May-Grünwald-Giemsa stain · brightfield microscopy, 40× oil immersion · bone marrow aspirate smear: 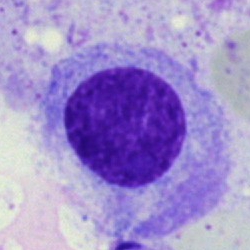

Cell type = plasmacyte.